Bone marrow smear.
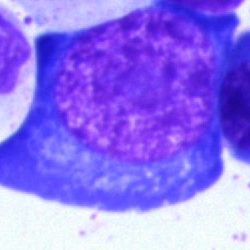
Showing a pronormoblast.